Peripheral blood smear — 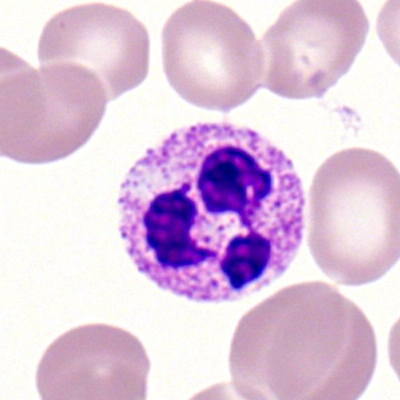

Impression — polymorphonuclear neutrophil.